250 by 250 pixels; bone marrow smear.
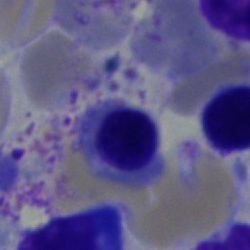

Q: What type of cell is this?
A: Nucleated red blood cell.